May-Grünwald-Giemsa/Pappenheim stain · bone marrow smear — 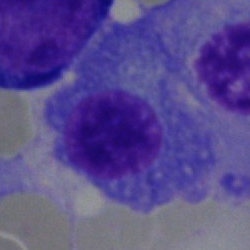
Cell type = plasma cell.